250×250 · brightfield, 40× oil-immersion objective · bone marrow smear.
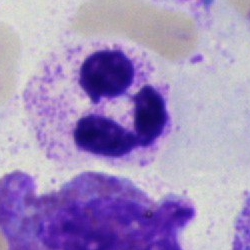

This is a neutrophil (segmented).